250×250 px; May-Grünwald-Giemsa/Pappenheim stain; bone marrow smear:
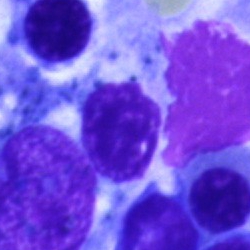

An artefact.